Peripheral blood smear. Field centered on one cell. 360×363.
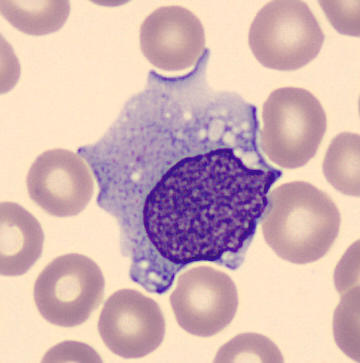

Q: What is the morphological classification of this cell?
A: A monocyte.